Peripheral blood smear: 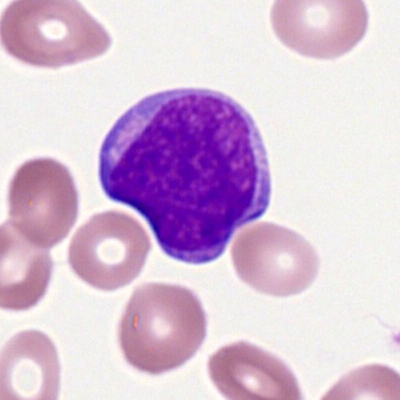

Specimen: peripheral blood smear.
Cell: myeloid blast.
Lineage: myeloid.